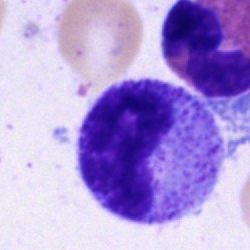

Cell type — metamyelocyte.